Bone marrow aspirate smear:
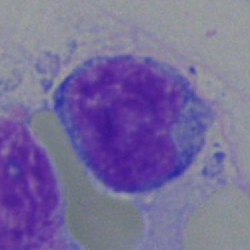 Cell — lymphocyte.